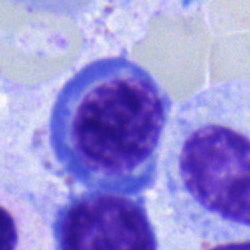
Cell = normoblast.